Peripheral blood smear — 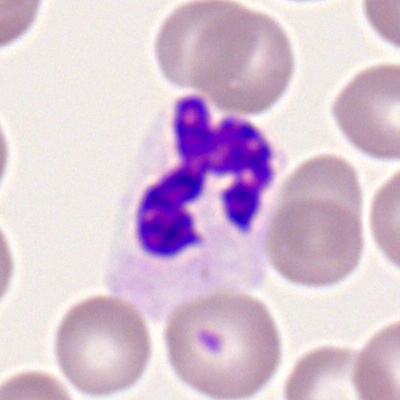Morphology — polymorphonuclear neutrophil.